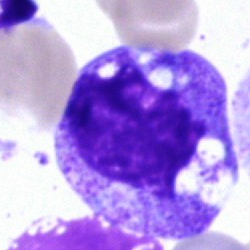

The cell shown is a promyelocyte.